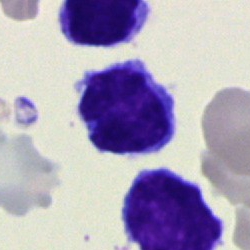

A lymphocyte on a bone marrow smear.